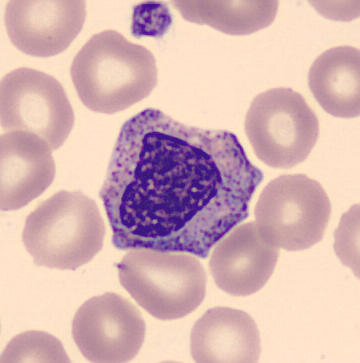 Q: What is shown here?
A: Metamyelocyte.

Preparation: Peripheral blood film.